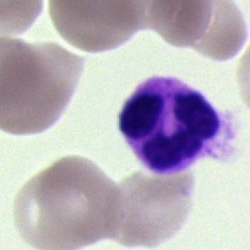

Impression — neutrophil (segmented).